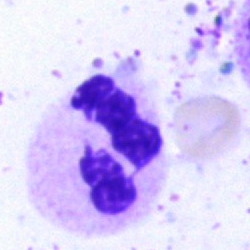
Q: What type of cell is this?
A: Segmented neutrophil.